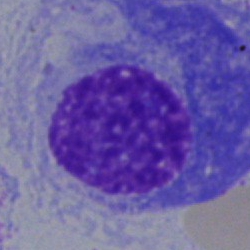

A plasma cell.